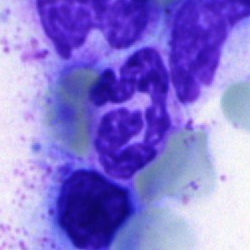 A neutrophil (segmented) on a bone marrow smear.